Bone marrow smear:
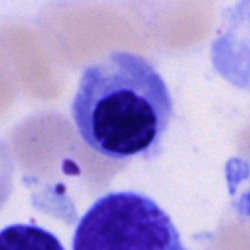

Impression — nucleated red blood cell.